May-Grünwald-Giemsa/Pappenheim stain; bone marrow aspirate smear.
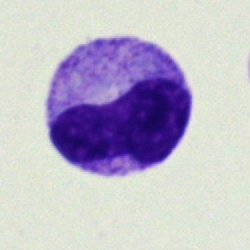

Q: What is the morphological classification of this cell?
A: This is a band neutrophil.